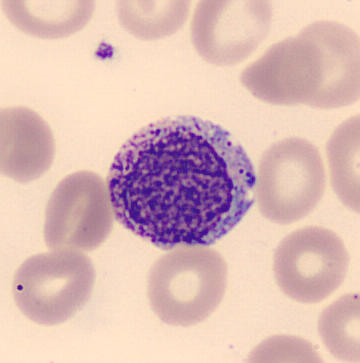

Peripheral blood film.

Classification = myelocyte.